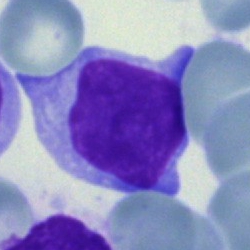Specimen: bone marrow aspirate smear.
Cell: lymphocyte.
Lineage: lymphoid.